Bone marrow aspirate smear: 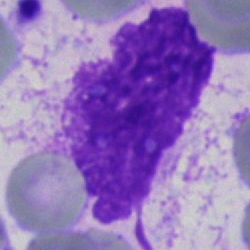
Q: What is shown here?
A: An artifact.